Bone marrow smear; image size 250×250; May-Grünwald-Giemsa/Pappenheim stain:
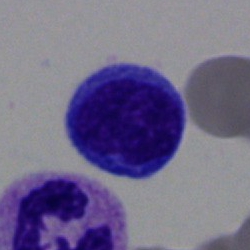This is a lymphocyte.